Bone marrow smear. May-Grünwald-Giemsa stain: 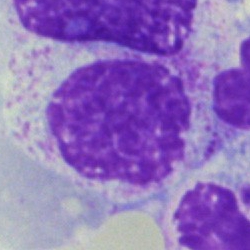

Q: What is shown here?
A: An artefact.